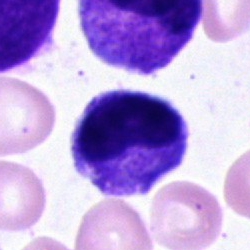Q: Which cell type is shown here?
A: This is a neutrophil (band).